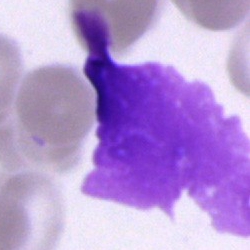 Cell at the center identified as an artifact.